Bone marrow smear — 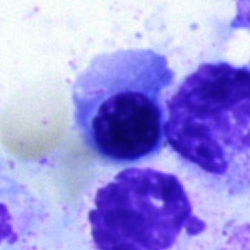

Q: What type of cell is this?
A: A polymorphonuclear neutrophil.